Bone marrow smear: 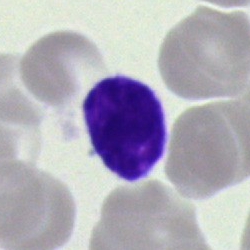Cell at the center identified as a lymphocyte.